Pappenheim-stained. Brightfield, 40× oil-immersion objective. Bone marrow smear.
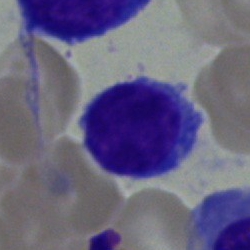Classification — lymphocyte.